Bone marrow aspirate smear.
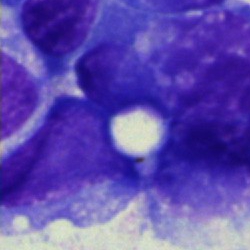 Q: What is shown here?
A: This is an artifact.